Peripheral blood film:
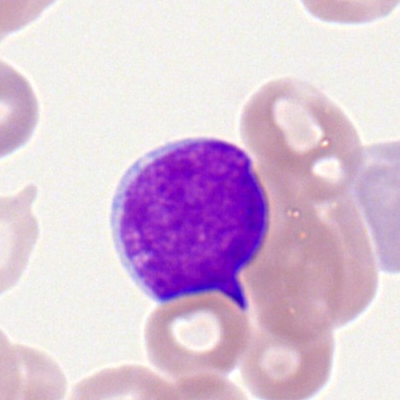 Impression → myeloblast.